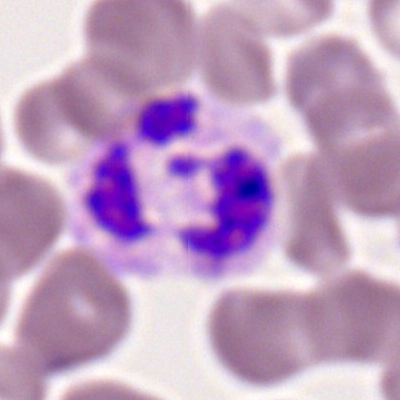
{"cell_type": "segmented neutrophil"}